250 by 250 pixels · bone marrow aspirate smear: 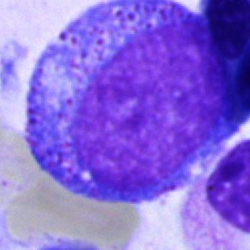 Classification: promyelocyte.